Bone marrow aspirate smear:
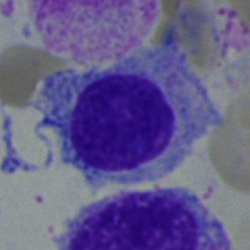Q: Identify the cell.
A: A nucleated red blood cell.